Bone marrow aspirate smear: 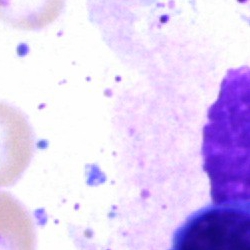
Cell — artifact.